Bone marrow smear · field centered on one cell · Pappenheim-stained.
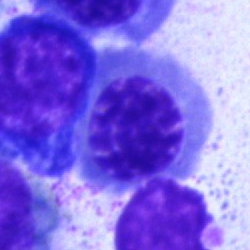

Morphology consistent with an erythroblast.